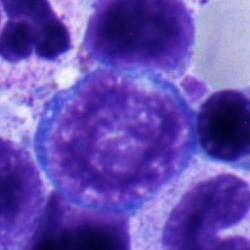Impression → erythroblast.